Bone marrow smear · 40× oil immersion · Pappenheim-stained
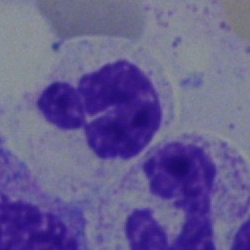

{"cell_type": "segmented neutrophil", "lineage": "myeloid"}